Bone marrow aspirate smear: 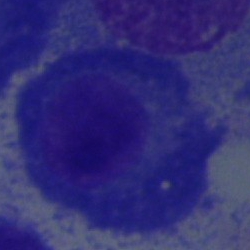 Impression — plasma cell.